Bone marrow aspirate smear — 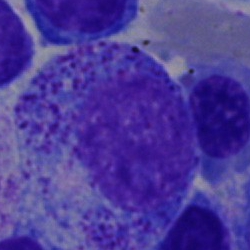

The morphological class is progranulocyte.